Bone marrow smear. May-Grünwald-Giemsa/Pappenheim stain — 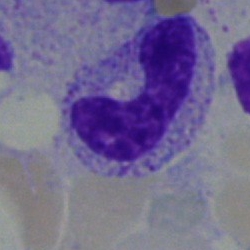 Specimen: bone marrow aspirate smear.
Morphological class: band neutrophil.
Lineage: myeloid.